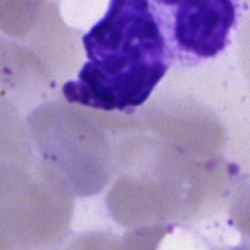Q: What is shown here?
A: It is an artefact.